Bone marrow smear — 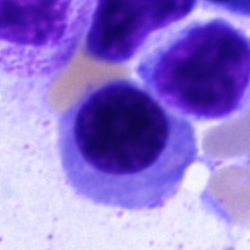Specimen: bone marrow smear.
Cell type: nucleated red cell.
Lineage: erythroid.